Image size 360×363 · peripheral blood smear · May-Grünwald-Giemsa-stained.
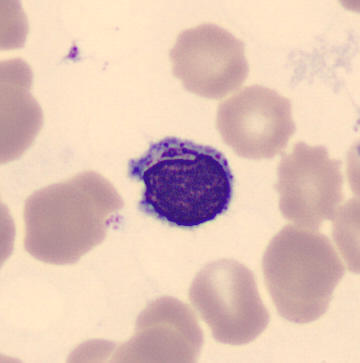
Showing a lymphocyte.